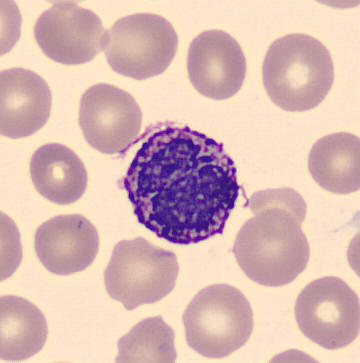Cell of interest centered in the field; peripheral blood film; MGG-stained.

Showing a basophilic granulocyte.